Bone marrow smear:
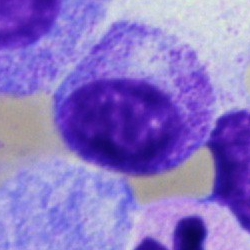

Impression — myelocyte.